Bone marrow aspirate smear.
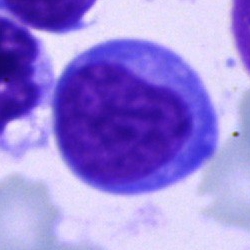
Q: What type of cell is this?
A: A blast cell.